Bone marrow aspirate smear — 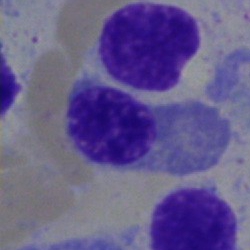 {"cell_type": "erythroblast", "lineage": "erythroid"}